Bone marrow aspirate smear; 250×250.
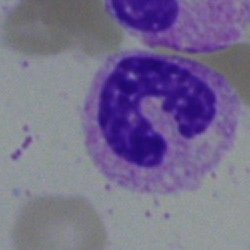
Cell at the center identified as a neutrophil (band).